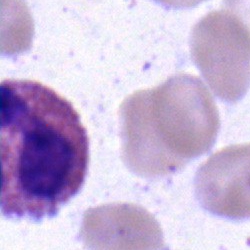 Bone marrow aspirate smear, cell at the center — lymphocyte.